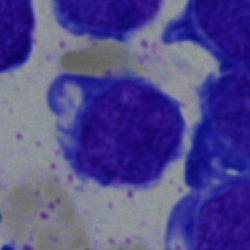

Q: What is the morphological classification of this cell?
A: It is a blast cell.